Bone marrow aspirate smear · field centered on one cell.
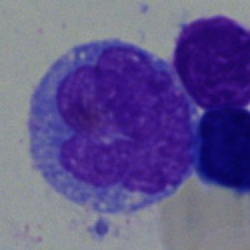The cell type is monocyte.